Bone marrow smear; 250×250; Pappenheim-stained
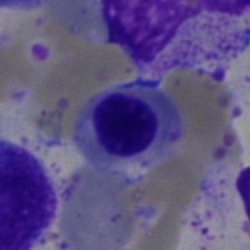

Showing a nucleated red cell.